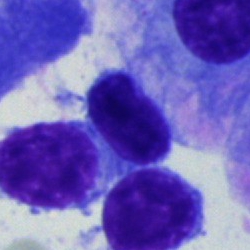 The cell type is lymphocyte.